Bone marrow aspirate smear — 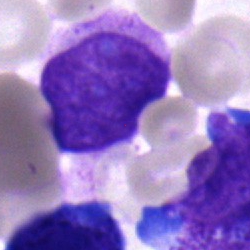

Q: What is the morphological classification of this cell?
A: A blast.